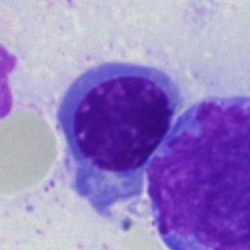Morphological class — nucleated red blood cell.